Bone marrow aspirate smear:
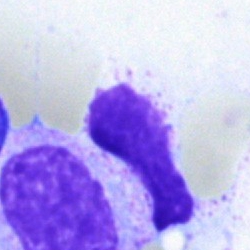The cell shown is an artifact.